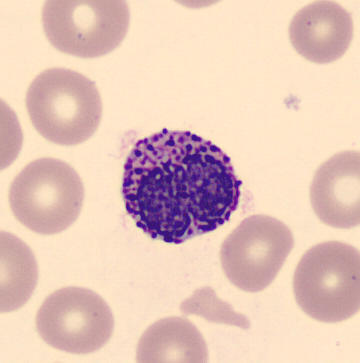 {"cell_type": "basophil", "lineage": "myeloid"} Cropped around one cell; peripheral blood film.